Bone marrow aspirate smear
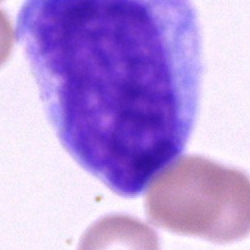 Impression → promyelocyte.